Bone marrow aspirate smear · brightfield, 40× oil-immersion objective.
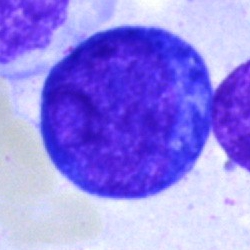
Specimen: bone marrow smear.
Cell type: pronormoblast.
Lineage: erythroid.